Bone marrow aspirate smear:
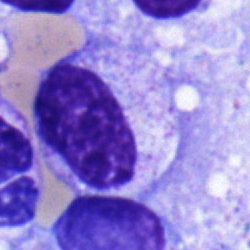Metamyelocyte.